400×400 px. Romanowsky-stained. Peripheral blood film: 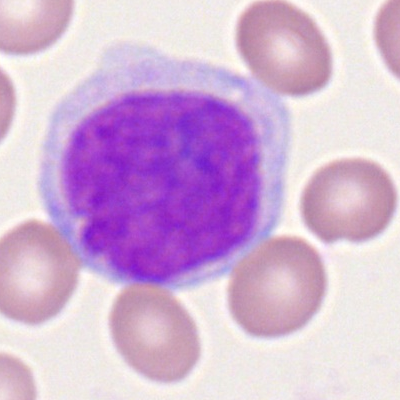
Specimen: peripheral blood smear.
Morphological class: myeloid blast.